Bone marrow aspirate smear — 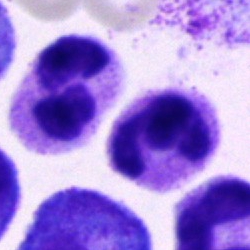 Morphological class = segmented neutrophil.